Bone marrow aspirate smear; cropped around one cell.
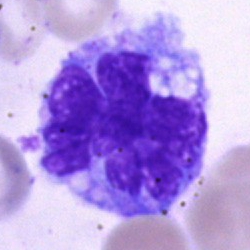
Morphological class = monocyte.